Bone marrow smear · Pappenheim-stained · 250 by 250 pixels — 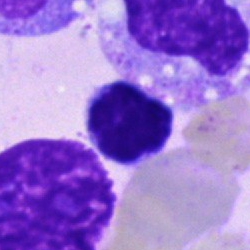

Showing a lymphocyte.